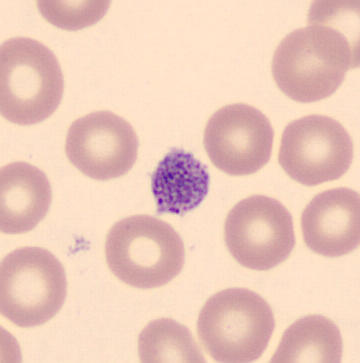 Morphology consistent with a platelet (thrombocyte).
MGG-stained · peripheral blood film.